Bone marrow smear. MGG-stained:
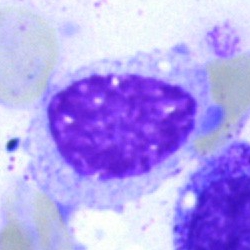

Morphology consistent with an artifact.